Single-cell crop; bone marrow aspirate smear: 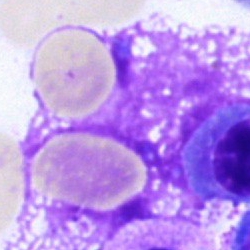

An artefact.